Cropped around one cell. Peripheral blood smear: 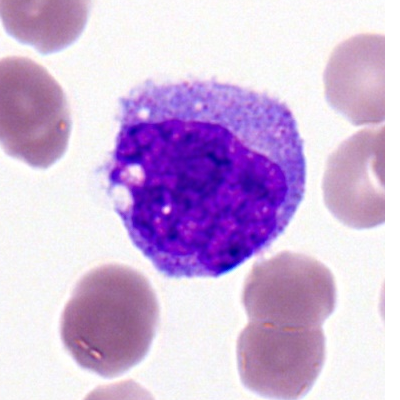Morphological class — monocyte.